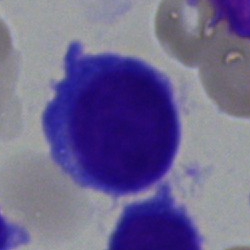

The cell shown is a plasmacyte.